Bone marrow smear:
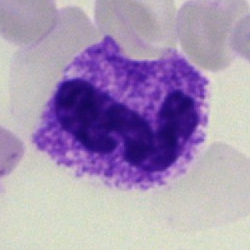Segmented neutrophil.